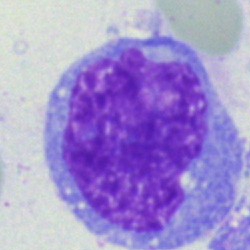Cell type — blast cell.